Bone marrow smear: 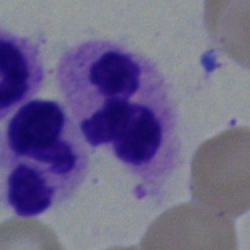 A neutrophil (segmented).